Bone marrow aspirate smear · 250 by 250 pixels: 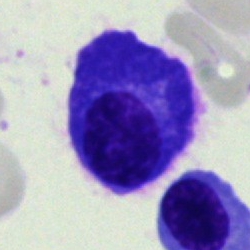
Q: What is shown here?
A: Plasmacyte.